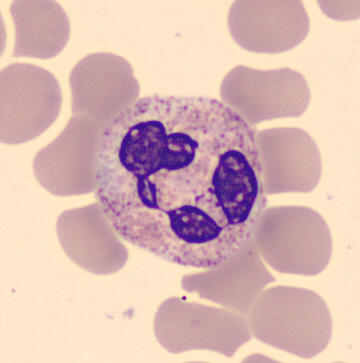
Acquisition: Peripheral blood film. 360×363.
Cell at the center identified as a polymorphonuclear neutrophil.